Bone marrow aspirate smear:
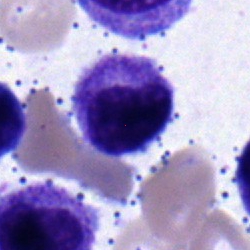Specimen: bone marrow aspirate smear.
Cell type: myelocyte.